Bone marrow smear:
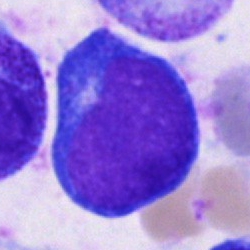
Specimen: bone marrow aspirate smear.
Morphological class: pronormoblast.